Bone marrow aspirate smear. Image size 250×250. Single-cell crop.
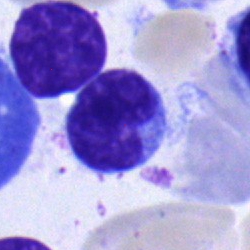

Specimen: bone marrow smear.
Morphological class: lymphocyte.